Bone marrow aspirate smear; MGG-stained: 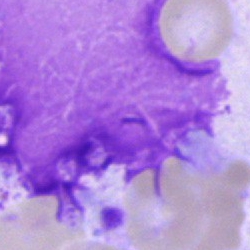 Morphology consistent with an artifact.